Single-cell crop; bone marrow aspirate smear; May-Grünwald-Giemsa stain
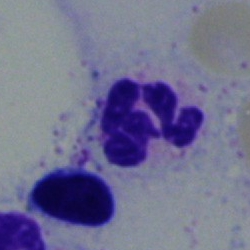

Q: Which cell type is shown here?
A: Segmented neutrophil.